Peripheral blood film.
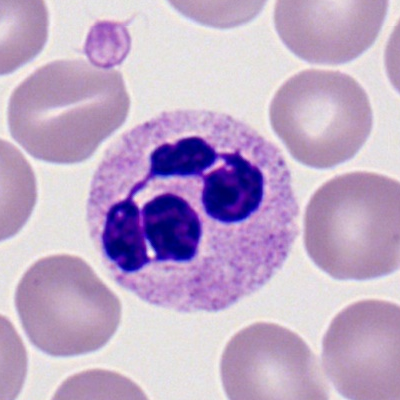

Classification — polymorphonuclear neutrophil.